Bone marrow smear; 40× oil immersion — 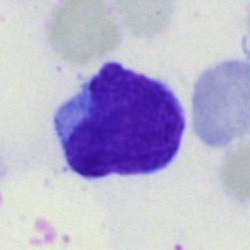

Classification: blast.